Bone marrow aspirate smear: 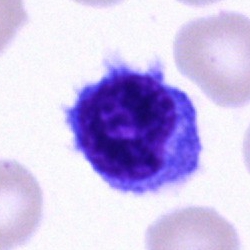Cell = lymphocyte.